Pappenheim-stained · bone marrow smear:
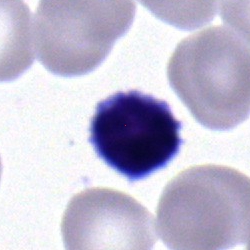Cell at the center identified as a lymphocyte.